Peripheral blood film; CellaVision DM96 digital cell image; 360×363:
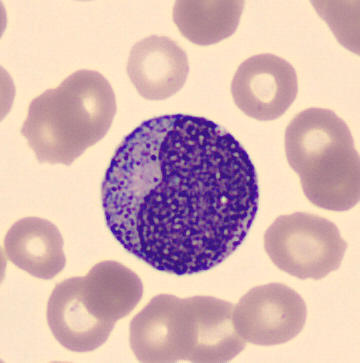 Impression → progranulocyte.